Brightfield, 100× oil-immersion objective. Romanowsky-stained. Peripheral blood smear: 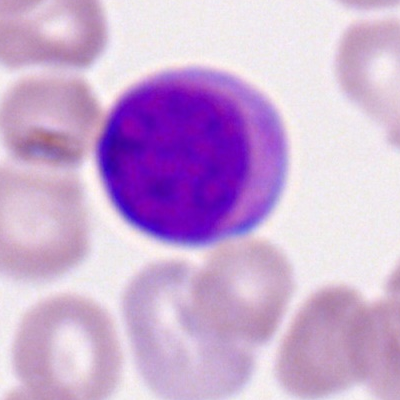
Cell at the center identified as a myeloblast.